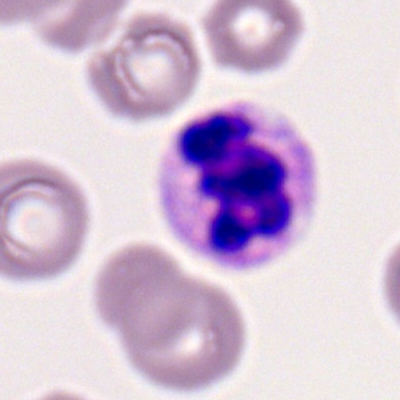
Peripheral blood smear showing a segmented neutrophil.